Bone marrow smear: 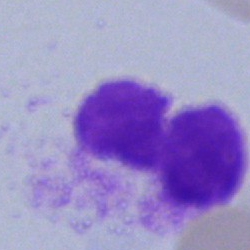
Cell at the center identified as an artifact.